Bone marrow aspirate smear. May-Grünwald-Giemsa stain. Cell of interest centered in the field — 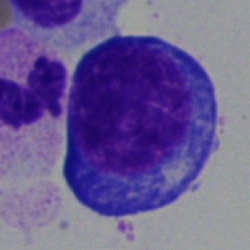

The cell type is proerythroblast.